Bone marrow aspirate smear: 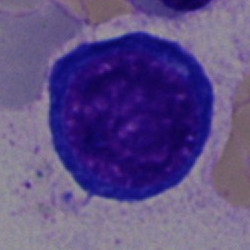 This is a proerythroblast.